Bone marrow smear:
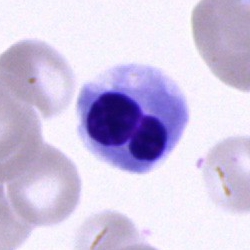 Classification: erythroblast.